Bone marrow smear.
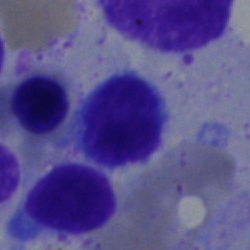
Cell type: lymphocyte.